Bone marrow aspirate smear; single-cell crop; brightfield microscopy, 40× oil immersion.
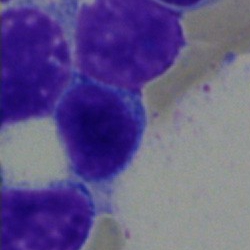 This is a lymphocyte.